Bone marrow aspirate smear.
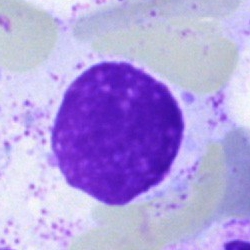

Classification — artefact.